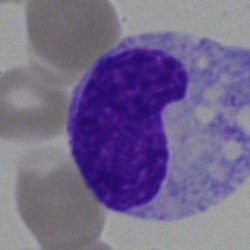

Cell at the center identified as a band-form neutrophil.